Cell of interest centered in the field; Pappenheim-stained; bone marrow smear
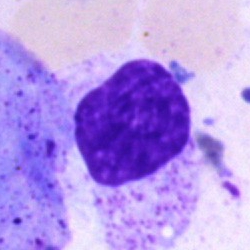
Classification — artifact.